Peripheral blood smear: 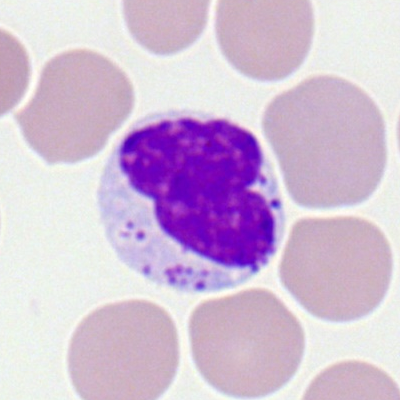Q: Identify the cell.
A: A lymphocyte.